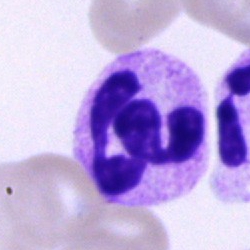
Morphological class = neutrophil (segmented).